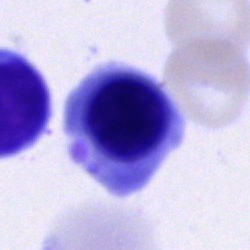
Classification = nucleated red cell.